Field centered on one cell. Bone marrow aspirate smear — 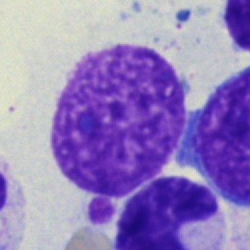
The classification is artefact.